Bone marrow smear: 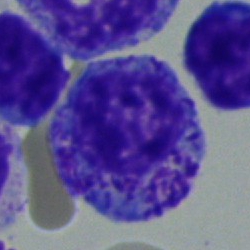Cell — myelocyte.